Bone marrow smear:
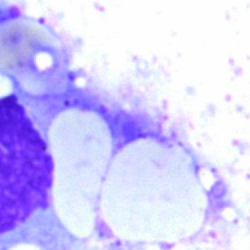

Specimen: bone marrow aspirate smear.
Cell: artifact.